Bone marrow aspirate smear:
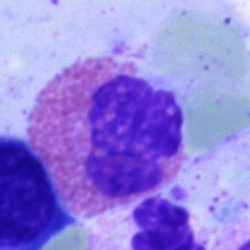 Cell type — eosinophilic granulocyte.